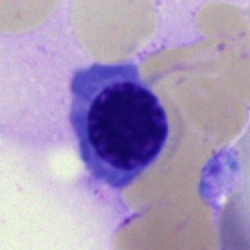 Morphology consistent with a nucleated red blood cell.